Peripheral blood smear.
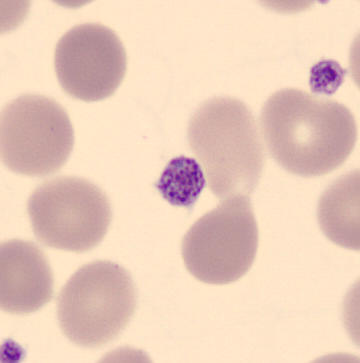
Q: What is shown here?
A: This is a platelet.